Peripheral blood smear; single-cell crop; 100× objective, oil immersion.
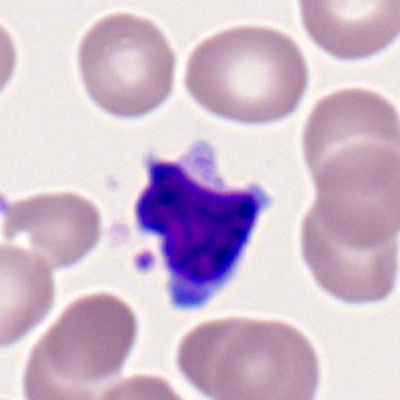
The cell shown is a typical lymphocyte.